250 by 250 pixels; bone marrow aspirate smear; 40× objective, oil immersion.
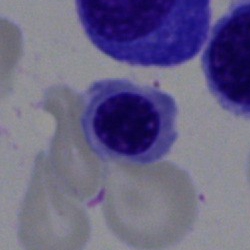A normoblast.